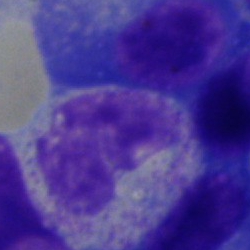

Q: What type of cell is this?
A: A metamyelocyte.